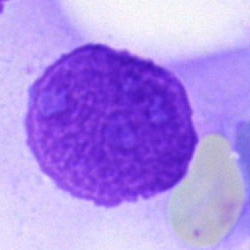
Bone marrow smear showing an artifact.